Bone marrow smear
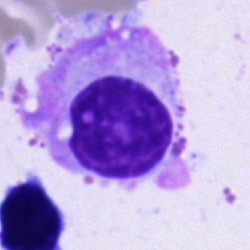
Showing a plasma cell.